Bone marrow aspirate smear — 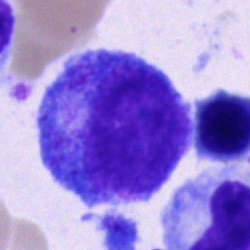Q: What cell is this?
A: This is a progranulocyte.